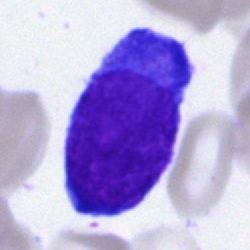
Morphology → blast.